250 by 250 pixels; bone marrow aspirate smear: 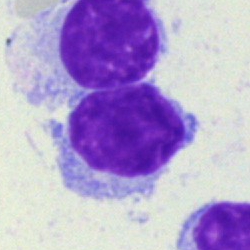 Q: What cell is this?
A: Lymphocyte.